Bone marrow smear · field centered on one cell: 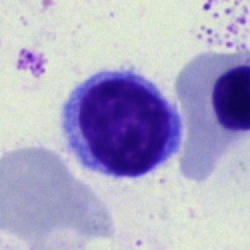
Specimen: bone marrow aspirate smear.
Cell type: lymphocyte.